Bone marrow aspirate smear. Brightfield microscopy, 40× oil immersion — 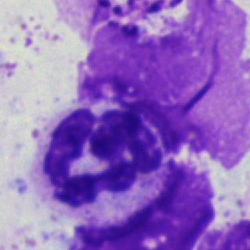
Cell type — polymorphonuclear neutrophil.